250 by 250 pixels; bone marrow smear; cropped around one cell — 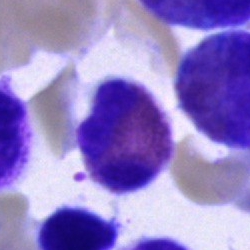 Morphology → eosinophil.